May-Grünwald-Giemsa stain. Cell of interest centered in the field. Bone marrow aspirate smear: 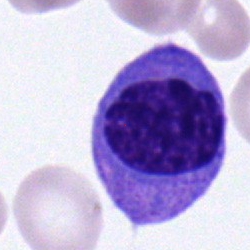 {"cell_type": "monocyte", "lineage": "myeloid"}